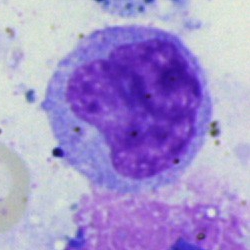 Q: Which cell type is shown here?
A: It is a lymphocyte.